Bone marrow aspirate smear — 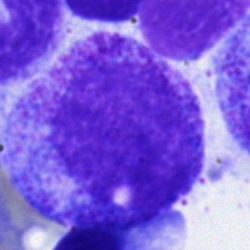Specimen: bone marrow smear.
Cell type: myelocyte.
Lineage: myeloid.